Bone marrow aspirate smear. May-Grünwald-Giemsa stain. 250×250 px.
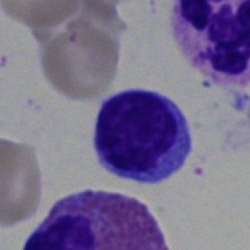
Lymphocyte.